Bone marrow aspirate smear; 40× objective, oil immersion:
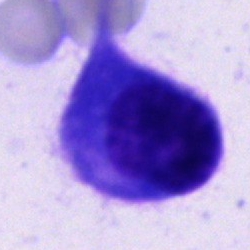
Morphology consistent with a cell not matching the other categories.